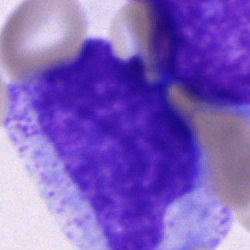 This is a progranulocyte.